MGG-stained · bone marrow smear · brightfield microscopy, 40× oil immersion.
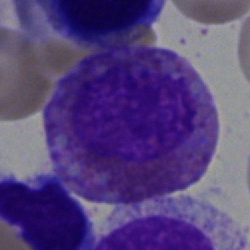 Q: What is shown here?
A: It is an eosinophil.